Bone marrow smear:
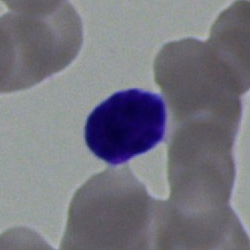 Q: What is shown here?
A: This is a lymphocyte.